Bone marrow smear · brightfield microscopy, 40× oil immersion — 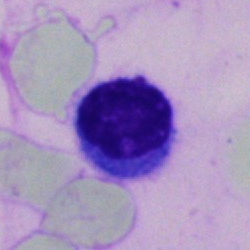

Impression → lymphocyte.